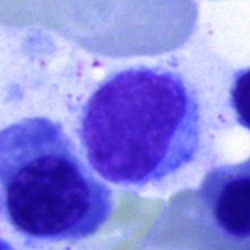

Classification: lymphocyte.